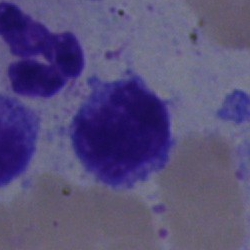 Impression → lymphocyte.